Bone marrow aspirate smear. Brightfield, 40× oil-immersion objective. MGG-stained
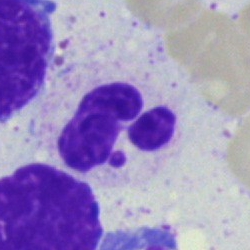

Specimen: bone marrow smear.
Classification: polymorphonuclear neutrophil.
Lineage: myeloid.